Cropped around one cell; bone marrow aspirate smear; May-Grünwald-Giemsa stain — 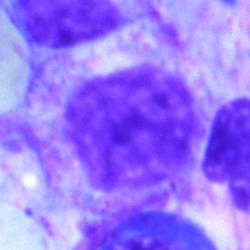

Morphology consistent with a metamyelocyte.